40× objective, oil immersion; bone marrow smear
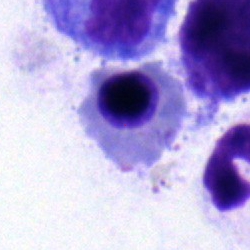
Q: What is shown here?
A: It is a nucleated red blood cell.